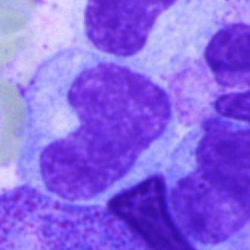 Morphological class = band-form neutrophil.